Peripheral blood film. Romanowsky-stained. 100× objective, oil immersion.
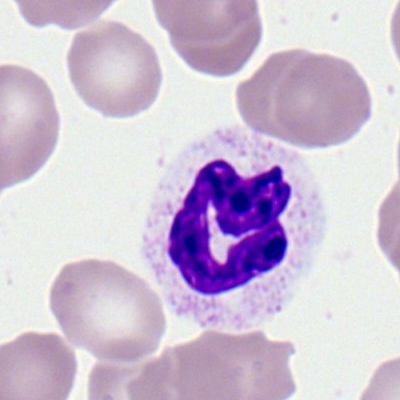

Showing a polymorphonuclear neutrophil.